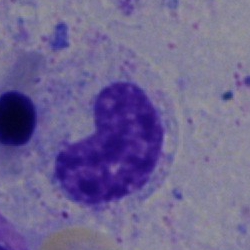 A stab cell.